Pappenheim-stained. Image size 250×250. Bone marrow aspirate smear:
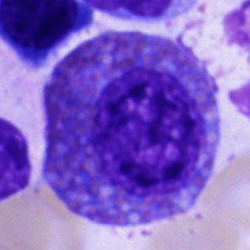Morphology → eosinophil.